Cell of interest centered in the field. Bone marrow aspirate smear: 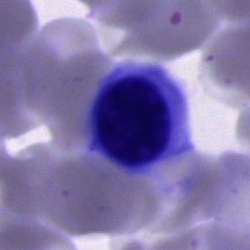
Morphology consistent with an artifact.